40× oil immersion. Bone marrow smear: 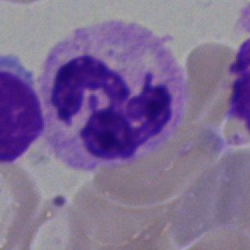Q: What is shown here?
A: A segmented neutrophil.